Cell of interest centered in the field. May-Grünwald-Giemsa/Pappenheim stain. Bone marrow aspirate smear: 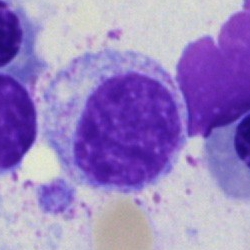Myelocyte.